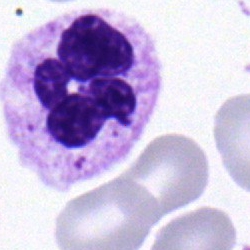

Cell at the center identified as a segmented neutrophil.